Bone marrow aspirate smear.
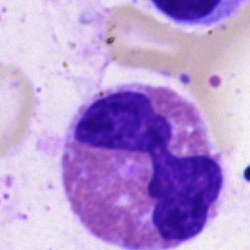

Q: What is shown here?
A: An eosinophil.